Bone marrow smear — 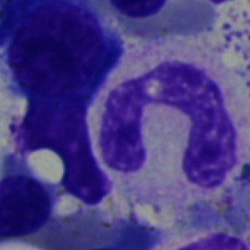

Band neutrophil.